Peripheral blood smear — 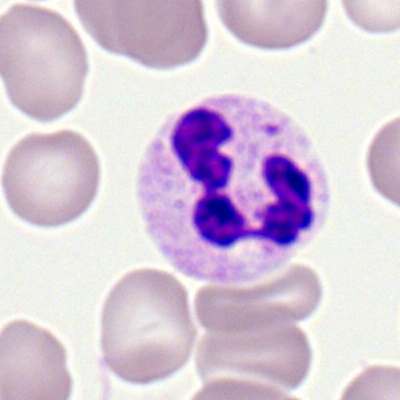Q: What is shown here?
A: A polymorphonuclear neutrophil.